Bone marrow smear. Cell of interest centered in the field: 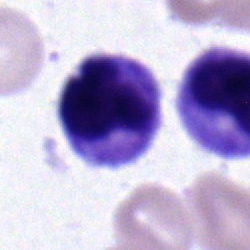 Q: What is shown here?
A: It is a neutrophil (segmented).